Bone marrow smear.
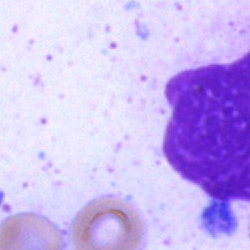{"cell_type": "artifact"}